Bone marrow smear. Brightfield, 40× oil-immersion objective — 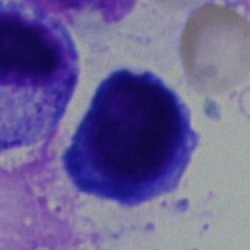

Q: What is the morphological classification of this cell?
A: This is a nucleated red cell.